Bone marrow aspirate smear: 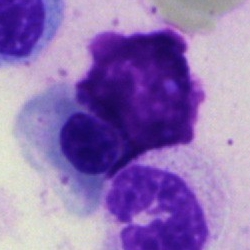The cell shown is an artifact.